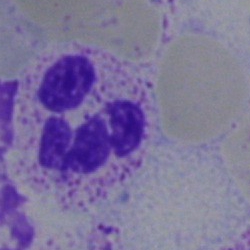
Q: What type of cell is this?
A: A polymorphonuclear neutrophil.